Bone marrow aspirate smear.
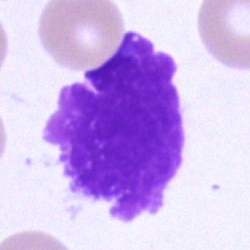

Q: What is shown here?
A: Artefact.